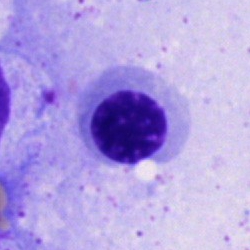
Cell type = blast.